Bone marrow smear; May-Grünwald-Giemsa stain — 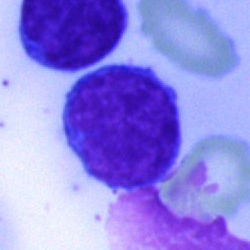 {"cell_type": "lymphocyte", "lineage": "lymphoid"}